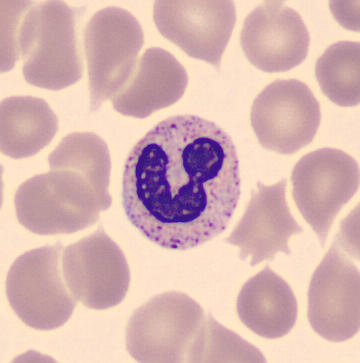 This is a stab cell.
Image: Automated cell imaging (CellaVision DM96). Peripheral blood smear.